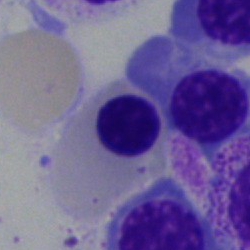

Impression — erythroblast.